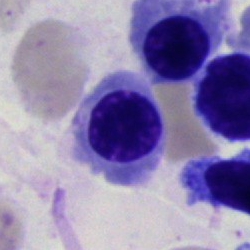{"cell_type": "nucleated red cell"}